Bone marrow aspirate smear. 250×250. Pappenheim-stained:
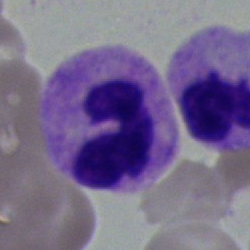
Impression — polymorphonuclear neutrophil.